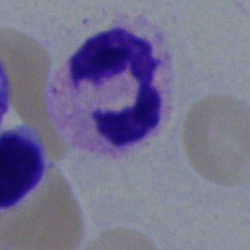
Classification = segmented neutrophil.